Field centered on one cell. Bone marrow aspirate smear
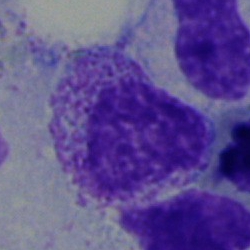

The cell shown is a myelocyte.